Image size 400×400 · peripheral blood film
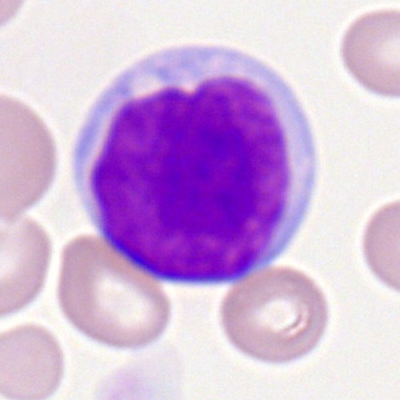 The cell shown is a myeloblast.